Field centered on one cell. 250×250 px. Bone marrow aspirate smear:
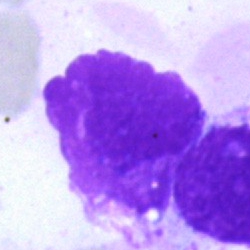Morphology — artifact.